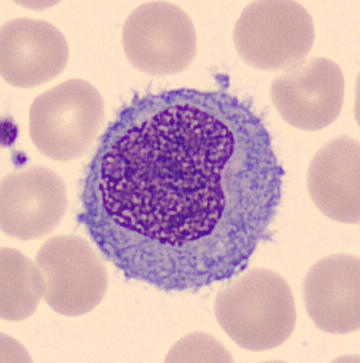Acquisition: Peripheral blood smear.
Morphological class — monocyte.